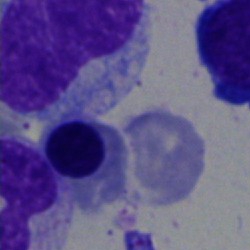Showing an erythroblast.